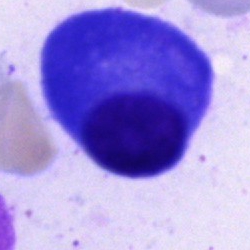

Plasma cell.